250 by 250 pixels. Bone marrow aspirate smear.
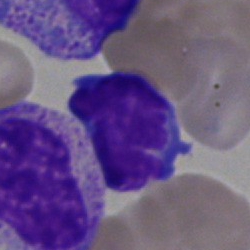

This is a lymphocyte.